Bone marrow aspirate smear:
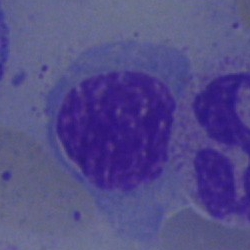
A myelocyte.